Bone marrow aspirate smear. Field centered on one cell:
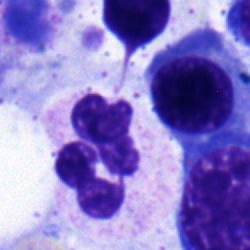Q: What cell is this?
A: This is a segmented neutrophil.